Bone marrow aspirate smear:
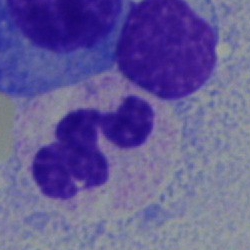This is a neutrophil (segmented).